40× oil immersion · bone marrow aspirate smear.
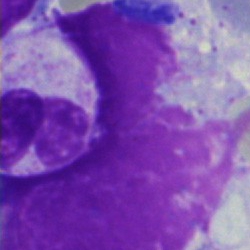

Morphological class — artifact.